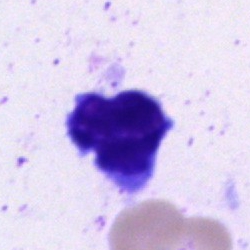 Q: What is shown here?
A: A lymphocyte.